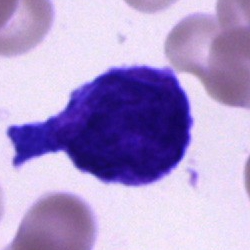This is an unidentifiable cell.